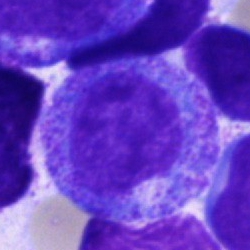

The cell shown is a progranulocyte.